Peripheral blood smear:
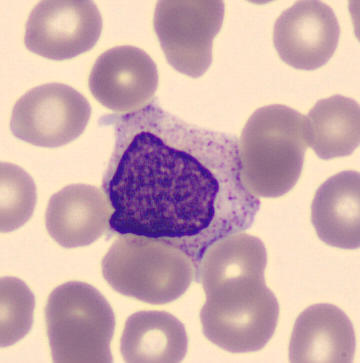

Q: Identify the cell.
A: A myelocyte.